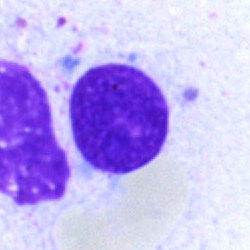

Classification — artefact.